Bone marrow aspirate smear
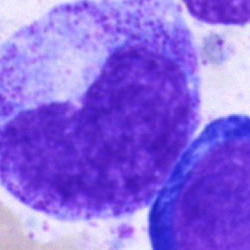Q: What type of cell is this?
A: A promyelocyte.